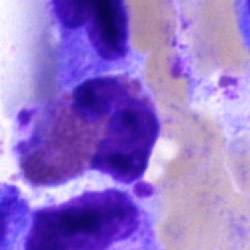Morphology consistent with an eosinophilic granulocyte.